Bone marrow aspirate smear · cropped around one cell
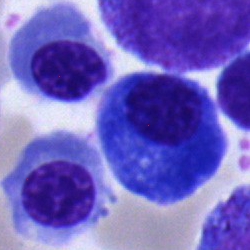 Specimen: bone marrow aspirate smear.
Cell: plasmacyte.
Lineage: lymphoid.